Bone marrow smear
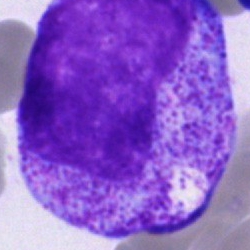 Classification — promyelocyte.